Bone marrow smear
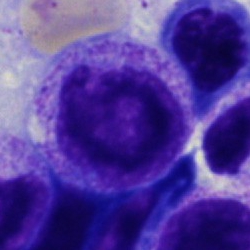 This is a myelocyte.